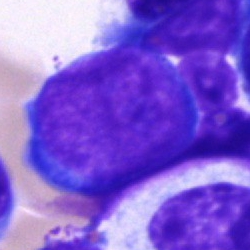
Bone marrow aspirate smear, cell at the center — blast cell.